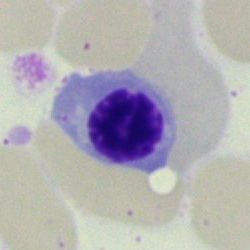 Normoblast.